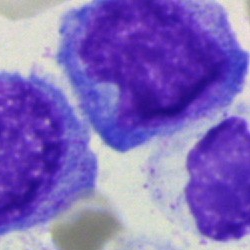
Single-cell crop from a bone marrow smear: blast.